Cell of interest centered in the field · bone marrow aspirate smear:
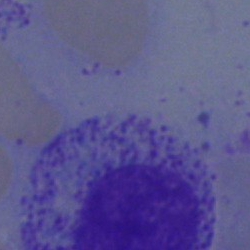
Q: What type of cell is this?
A: A myelocyte.